Bone marrow aspirate smear:
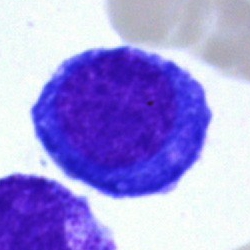

Morphological class: nucleated red cell.